Image size 250×250; bone marrow smear: 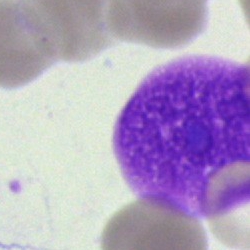Morphology — artefact.